Bone marrow smear — 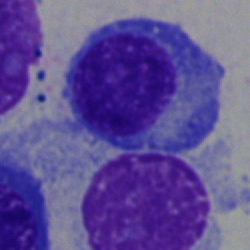Showing a plasma cell.